100× oil immersion. 400×400. Peripheral blood film.
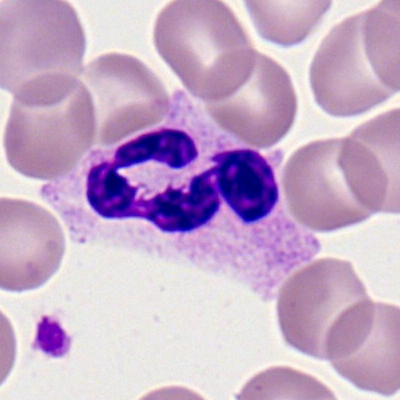 This is a neutrophil (segmented).